Image size 250×250. Bone marrow aspirate smear — 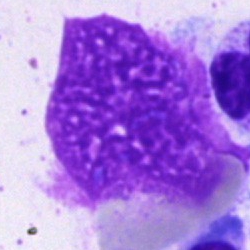 Morphological class = artefact.